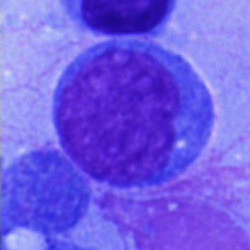 Blast cell.